Bone marrow smear; May-Grünwald-Giemsa/Pappenheim stain.
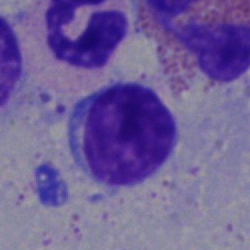

Classification = lymphocyte.